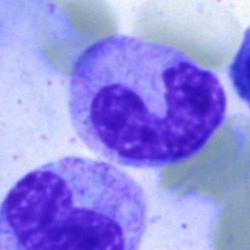 Morphological class — band neutrophil.